Peripheral blood smear; imaged on a CellaVision DM96 analyser; May-Grünwald-Giemsa-stained.
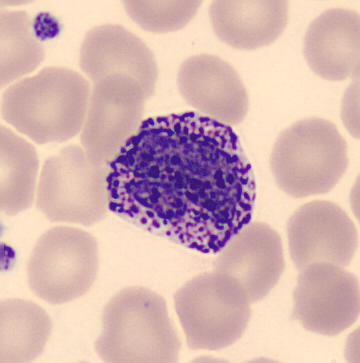 The classification is basophilic granulocyte.